Bone marrow smear · brightfield, 40× oil-immersion objective
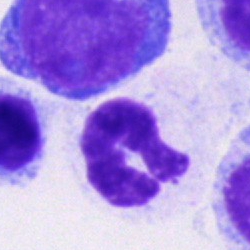

Classification: polymorphonuclear neutrophil.